Peripheral blood film: 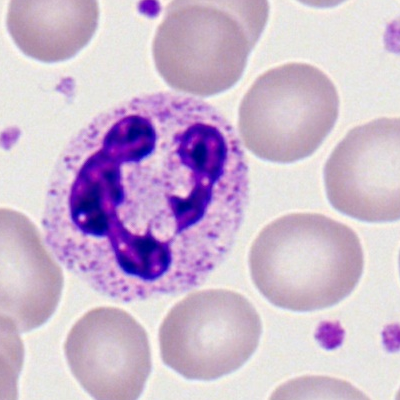 Showing a neutrophil (segmented).